Bone marrow smear — 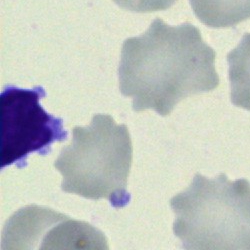

Morphology consistent with a lymphocyte.